Bone marrow smear · field centered on one cell.
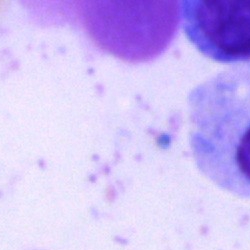

Cell — artefact.